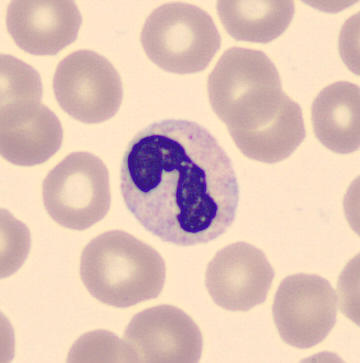
Q: Which cell type is shown here?
A: It is a neutrophil (band). Image: Peripheral blood smear; image size 360×363; CellaVision DM96 digital cell image.